Bone marrow smear; 250×250 px:
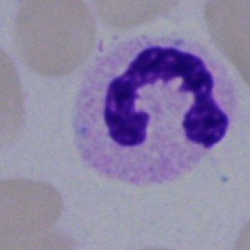{"cell_type": "pronormoblast"}